Bone marrow aspirate smear
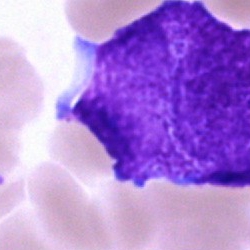 Cell: blast.